Bone marrow smear; 250×250: 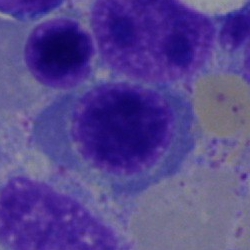
The cell shown is a normoblast.